Bone marrow smear
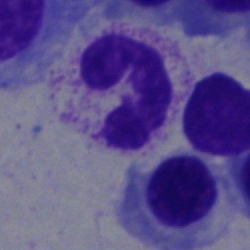

Classification — polymorphonuclear neutrophil.